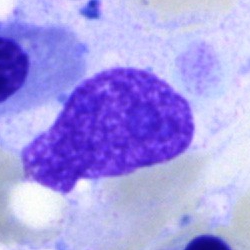Cell: artifact.